Bone marrow smear; cropped around one cell — 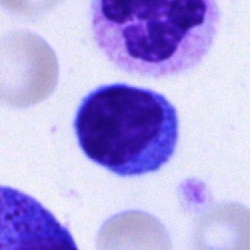

Q: What cell is this?
A: It is a lymphocyte.